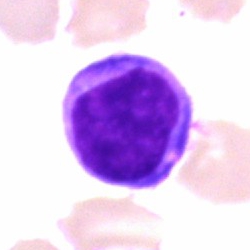Cell: lymphocyte.